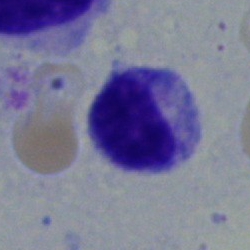

Impression → myelocyte.